Peripheral blood smear:
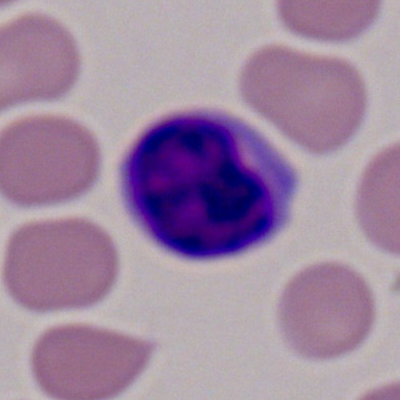 Showing a lymphocyte.